Bone marrow aspirate smear — 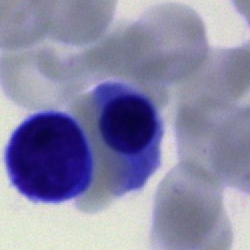

Showing a nucleated red blood cell.